Bone marrow aspirate smear — 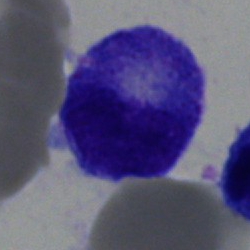Cell type = progranulocyte.